Bone marrow aspirate smear:
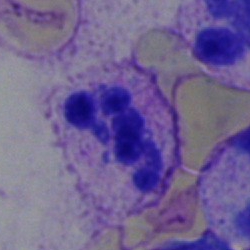 The cell shown is a segmented neutrophil.